Bone marrow aspirate smear: 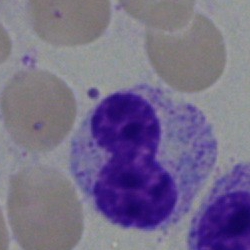

Specimen: bone marrow aspirate smear.
Cell: band-form neutrophil.
Lineage: myeloid.